Bone marrow smear · May-Grünwald-Giemsa/Pappenheim stain:
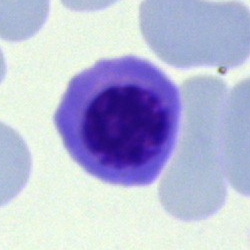 Cell = nucleated red cell.